Peripheral blood smear.
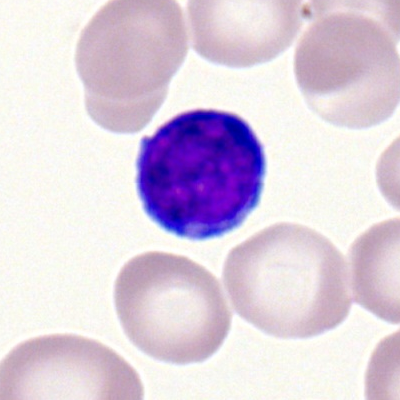The cell type is typical lymphocyte.